May-Grünwald-Giemsa stain · bone marrow aspirate smear
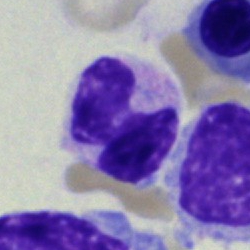

This is a segmented neutrophil.